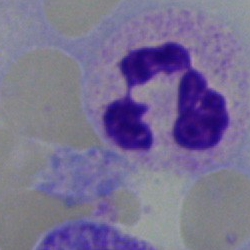 Cell type = neutrophil (segmented).